Bone marrow aspirate smear.
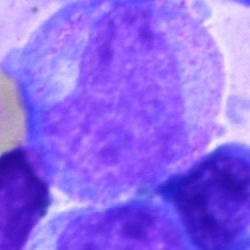The cell shown is a metamyelocyte.